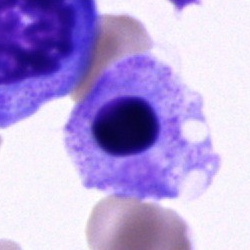
Specimen: bone marrow aspirate smear.
Cell: artefact.